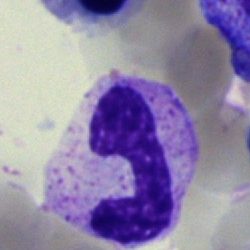
Q: What is shown here?
A: It is a segmented neutrophil.